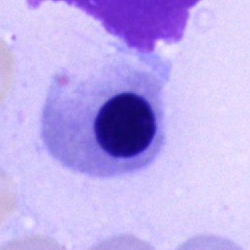

The cell type is nucleated red cell.